Bone marrow smear; 250×250 px: 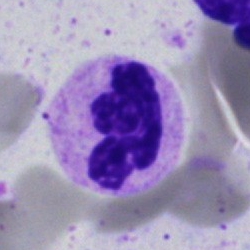 Showing a neutrophil (segmented).